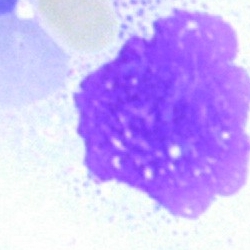{"cell_type": "artifact"}